Peripheral blood smear; CellaVision DM96 digital cell image:
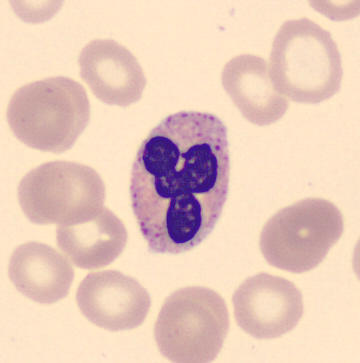

Impression — band neutrophil.